Single-cell crop; MGG-stained; bone marrow smear: 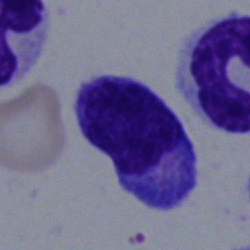 Q: Identify the cell.
A: A lymphocyte.